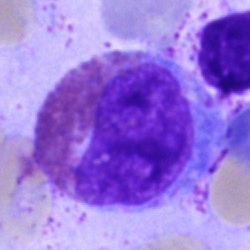
Specimen: bone marrow aspirate smear.
Cell: eosinophilic granulocyte.
Lineage: myeloid.